Peripheral blood smear — 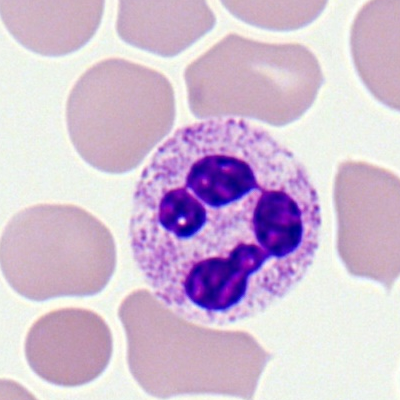
Morphology → segmented neutrophil.